Bone marrow aspirate smear; image size 250×250; May-Grünwald-Giemsa stain:
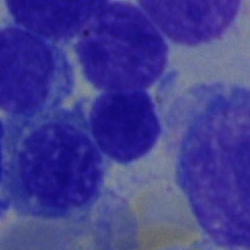 The cell shown is an erythroblast.